Bone marrow smear — 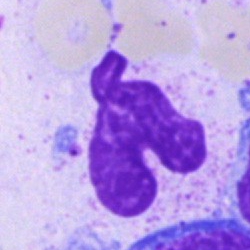
Cell at the center identified as an artifact.